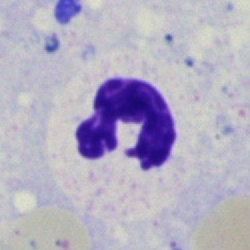Q: What is shown here?
A: It is a neutrophil (segmented).